Bone marrow aspirate smear · May-Grünwald-Giemsa stain.
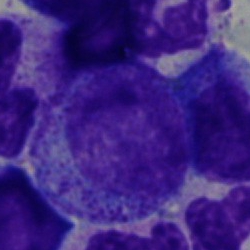

The morphological class is promyelocyte.